Bone marrow smear — 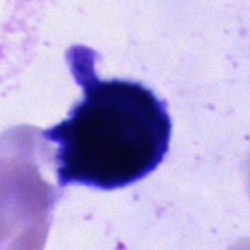

Cell type: unidentifiable cell.